Peripheral blood smear
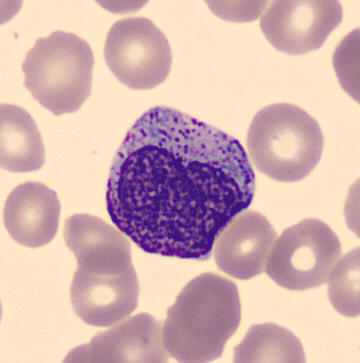

Identified as a myelocyte.